Bone marrow smear. 250 by 250 pixels: 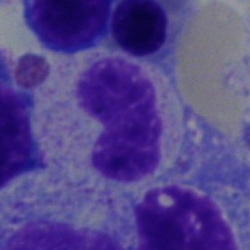 Q: Which cell type is shown here?
A: Band-form neutrophil.